Cell of interest centered in the field; bone marrow smear:
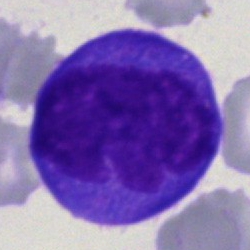
Morphology consistent with a monocyte.